Bone marrow smear. Brightfield, 40× oil-immersion objective: 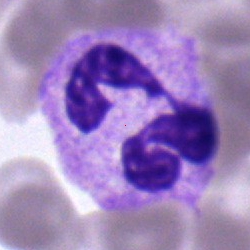 Specimen: bone marrow aspirate smear.
Morphological class: neutrophil (segmented).
Lineage: myeloid.